Bone marrow smear.
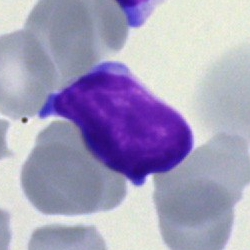 Morphology — lymphocyte.